Bone marrow aspirate smear: 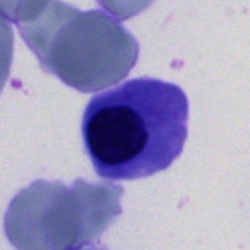

Morphology — nucleated red blood cell.